Bone marrow smear. Brightfield, 40× oil-immersion objective — 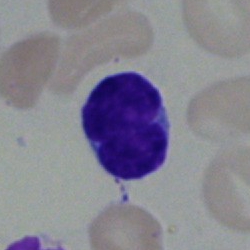Q: What type of cell is this?
A: Lymphocyte.